Bone marrow smear; 40× objective, oil immersion; May-Grünwald-Giemsa/Pappenheim stain:
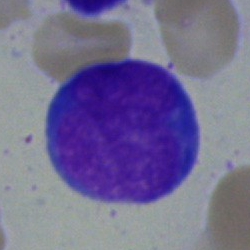Blast cell.